Bone marrow smear:
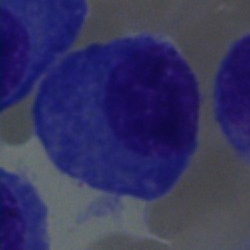Cell = plasmacyte.